Image size 250×250. Bone marrow aspirate smear:
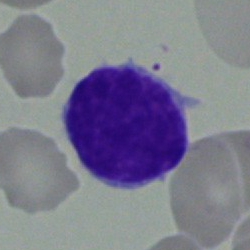Q: What is shown here?
A: A lymphocyte.